Bone marrow smear · Pappenheim-stained: 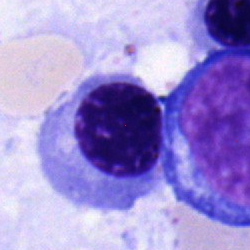Q: Which cell type is shown here?
A: A nucleated red blood cell.